Bone marrow aspirate smear.
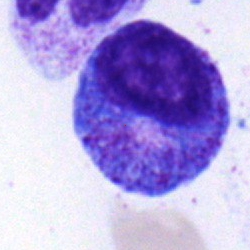

Progranulocyte.